Cropped around one cell; MGG-stained; bone marrow aspirate smear: 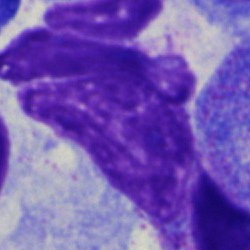Cell type: artifact.